400 by 400 pixels. Peripheral blood smear
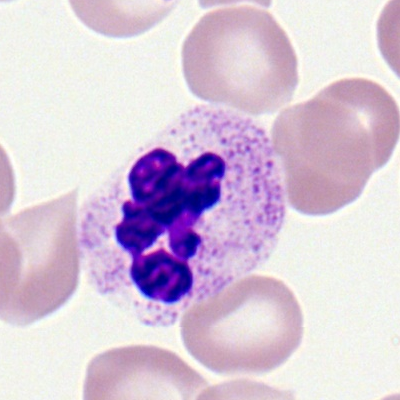
Morphological class: polymorphonuclear neutrophil.